Bone marrow aspirate smear
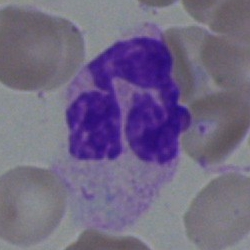 Classification: polymorphonuclear neutrophil.